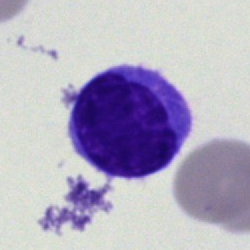Cell type = lymphocyte.